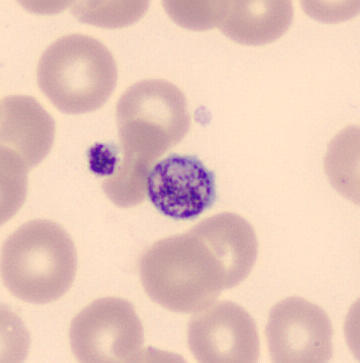

Peripheral blood film · MGG-stained. The classification is thrombocyte.